Bone marrow smear: 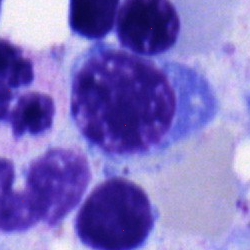 The cell type is nucleated red cell.